Bone marrow smear: 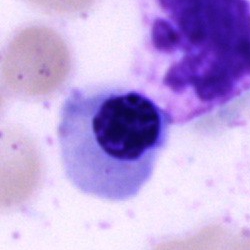
Morphology — nucleated red blood cell.